Bone marrow smear
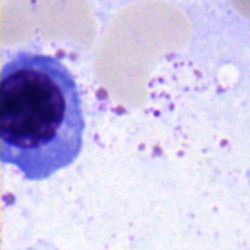
Q: What cell is this?
A: This is a nucleated red blood cell.